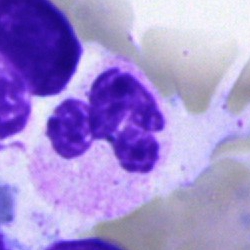 Morphology consistent with a polymorphonuclear neutrophil.